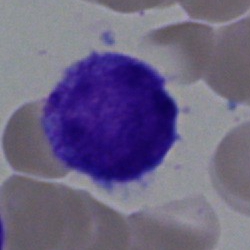 Classification: lymphocyte.